Bone marrow smear; 250 by 250 pixels — 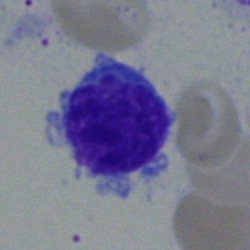
Impression — lymphocyte.